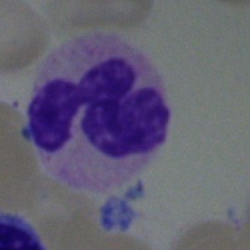

The cell shown is a neutrophil (segmented).